Bone marrow aspirate smear.
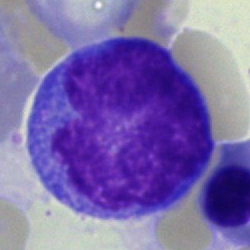 Monocyte.